Bone marrow smear
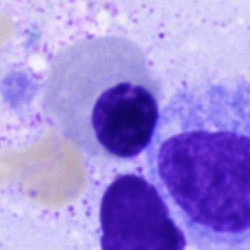 Cell type — nucleated red blood cell.